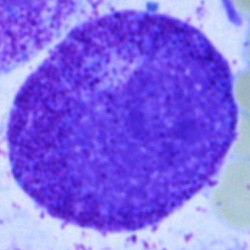

Showing a myelocyte.